Field centered on one cell; bone marrow aspirate smear; 250×250 px.
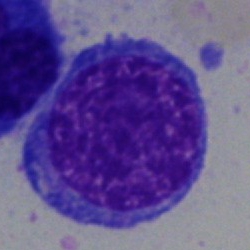 A normoblast.